Bone marrow smear; 40× objective, oil immersion
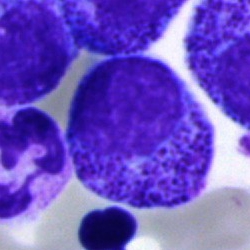Specimen: bone marrow smear.
Classification: myelocyte.
Lineage: myeloid.